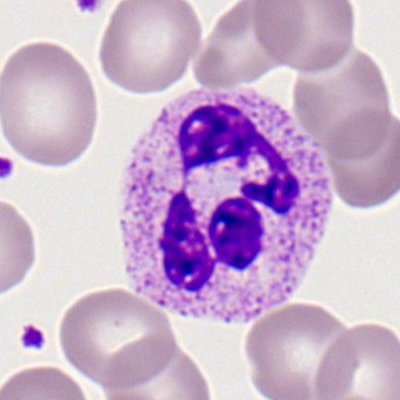Impression — polymorphonuclear neutrophil.